Bone marrow smear
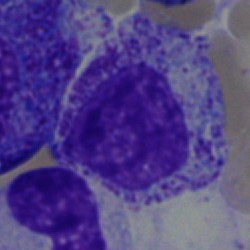Q: What is shown here?
A: Myelocyte.